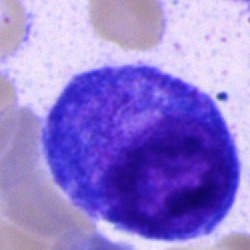
Cell type: promyelocyte.